Bone marrow smear
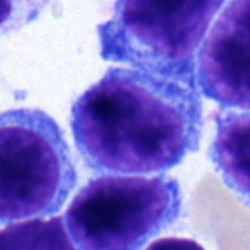Specimen: bone marrow aspirate smear.
Cell type: lymphocyte.
Lineage: lymphoid.